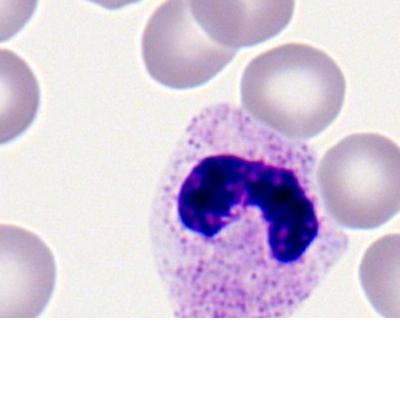
Morphological class = band neutrophil.